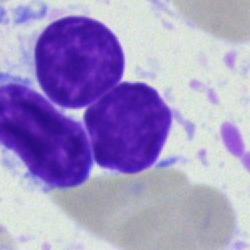

Impression → lymphocyte.